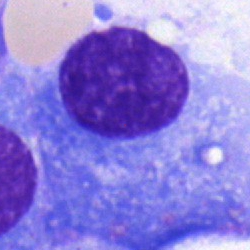Bone marrow smear showing a plasmacyte.